Peripheral blood smear — 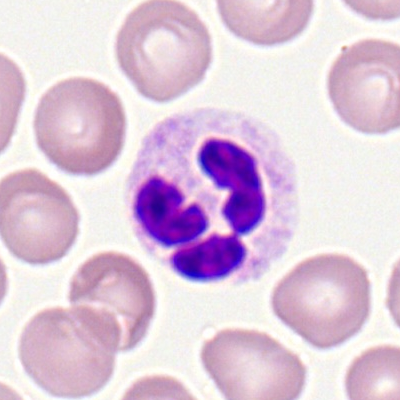 Morphology consistent with a neutrophil (segmented).